Bone marrow smear — 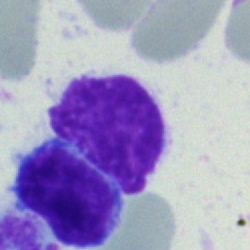
Morphology → lymphocyte.